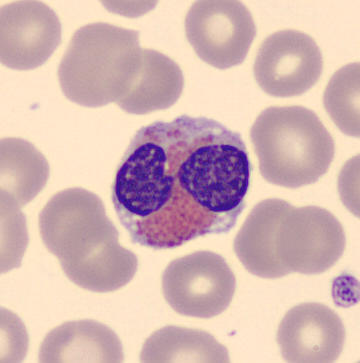

Classification: eosinophilic granulocyte.